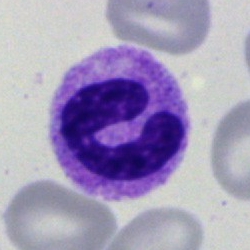

Cell at the center identified as a neutrophil (band).